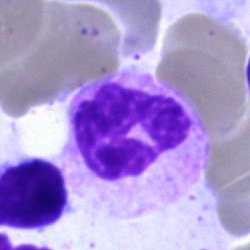

Morphology consistent with a polymorphonuclear neutrophil.